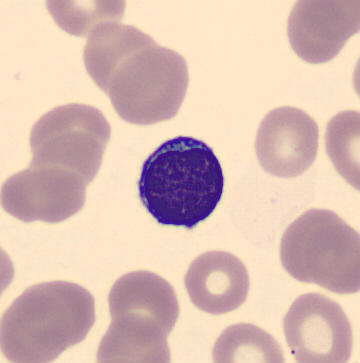

Morphology → lymphocyte. MGG-stained · peripheral blood film · automated cell imaging (CellaVision DM96).